Peripheral blood film; cropped around one cell; 400 by 400 pixels:
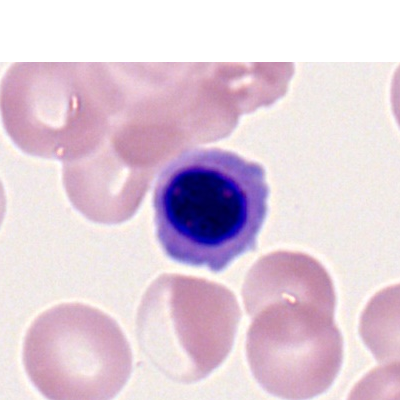
Classification = normoblast.